Bone marrow aspirate smear · 250×250 px · single-cell crop:
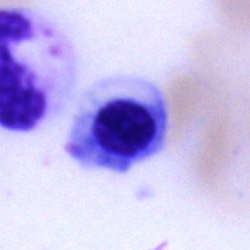
Classification — nucleated red blood cell.